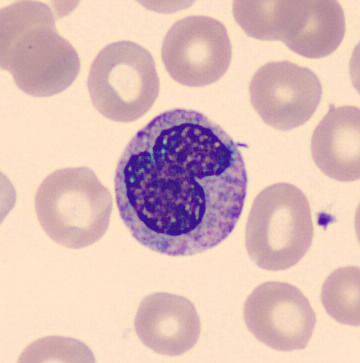 Peripheral blood smear showing a metamyelocyte.